Bone marrow aspirate smear — 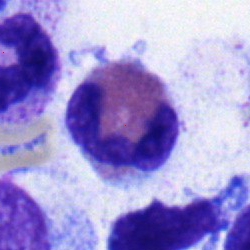

Classification: eosinophilic granulocyte.